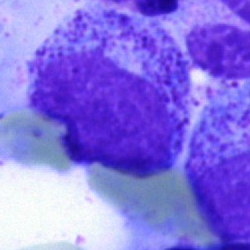 Single-cell crop from a bone marrow smear: progranulocyte.